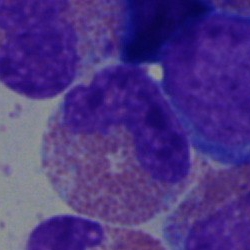
Specimen: bone marrow smear.
Classification: eosinophilic granulocyte.
Lineage: myeloid.